40× objective, oil immersion · May-Grünwald-Giemsa/Pappenheim stain · bone marrow smear: 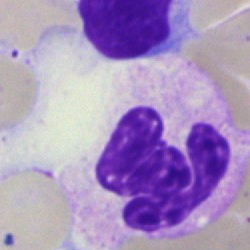 {"cell_type": "segmented neutrophil"}